Peripheral blood smear; cell of interest centered in the field:
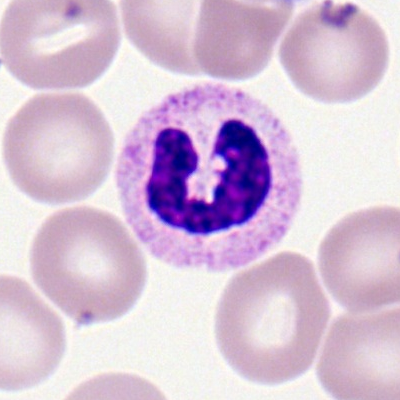Morphology → polymorphonuclear neutrophil.